Bone marrow smear:
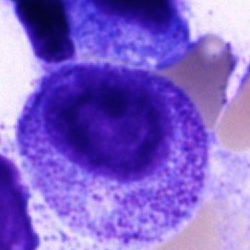 The cell is progranulocyte.